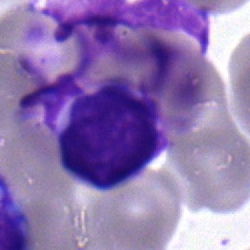

Morphology — lymphocyte.